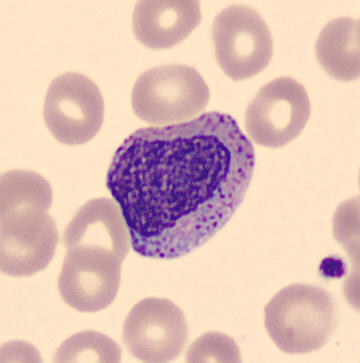 {"cell_type": "myelocyte", "lineage": "myeloid"} Acquisition: Peripheral blood smear.